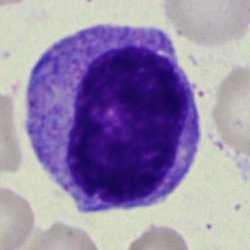

A myelocyte on a bone marrow smear.